Bone marrow smear — 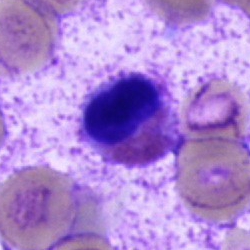
Q: What is the morphological classification of this cell?
A: Eosinophilic granulocyte.